Bone marrow aspirate smear. Brightfield microscopy, 40× oil immersion — 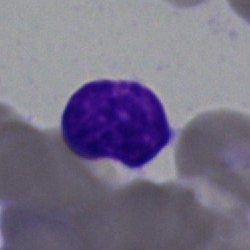 Specimen: bone marrow smear.
Cell type: artefact.